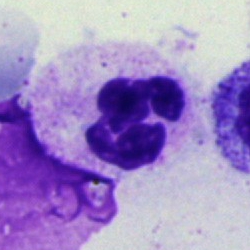 Morphology → segmented neutrophil.